Cropped around one cell. Bone marrow aspirate smear. 250 by 250 pixels — 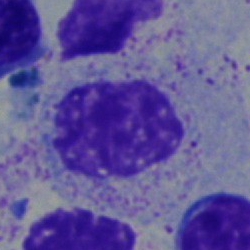
Morphology → myelocyte.